Bone marrow smear.
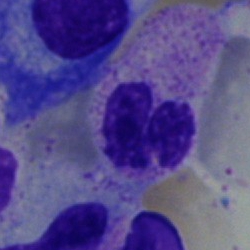
Morphological class — neutrophil (segmented).